Single-cell crop · bone marrow aspirate smear · brightfield, 40× oil-immersion objective: 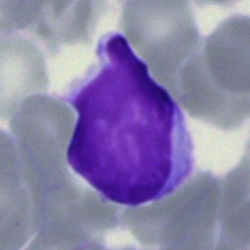

Showing a lymphocyte.